Bone marrow aspirate smear
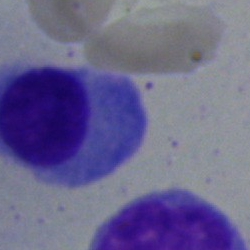

Plasma cell.